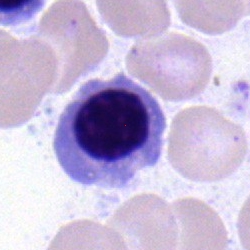
Morphological class = normoblast.